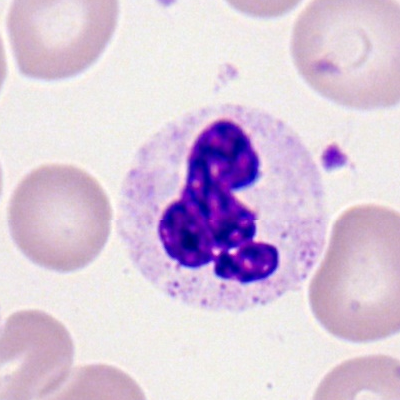Specimen: peripheral blood smear.
Classification: segmented neutrophil.